Bone marrow aspirate smear.
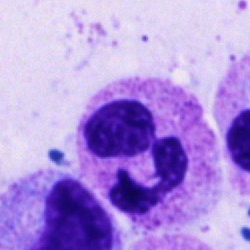
The cell shown is a segmented neutrophil.